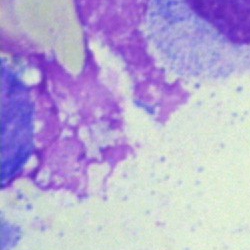
Showing an artefact.